MGG-stained; bone marrow aspirate smear
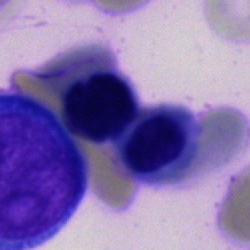

Classification: erythroblast.